Bone marrow smear — 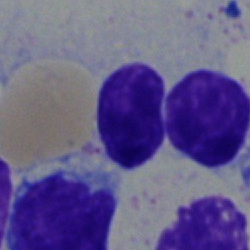

Morphological class: lymphocyte.